Bone marrow smear: 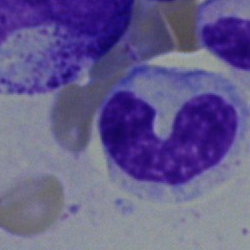

Morphology → band neutrophil.